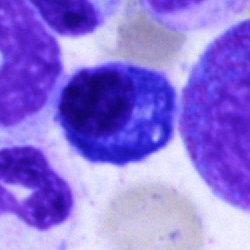
Plasma cell.